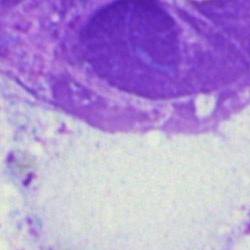Specimen: bone marrow aspirate smear.
Cell type: artifact.